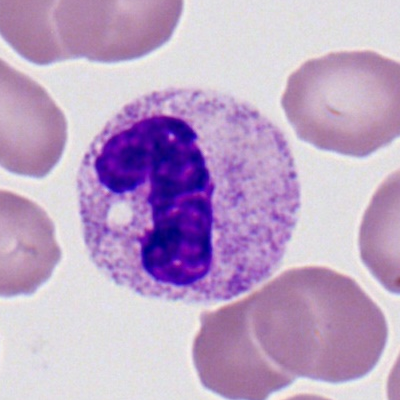
Morphological class: neutrophil (segmented).